Image size 250×250; cell of interest centered in the field; bone marrow aspirate smear: 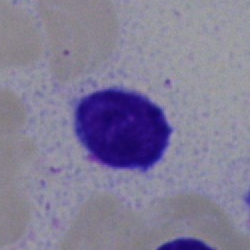The classification is lymphocyte.